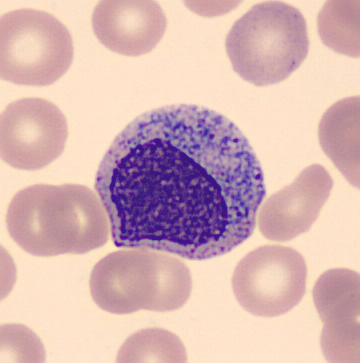
Showing a myelocyte. Preparation: Peripheral blood film.